Field centered on one cell · bone marrow aspirate smear · brightfield, 40× oil-immersion objective — 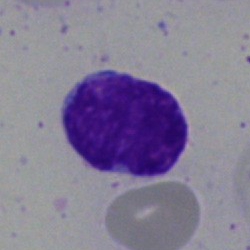 {"cell_type": "lymphocyte"}